Bone marrow aspirate smear — 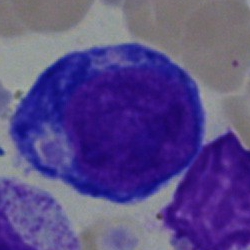
The morphological class is proerythroblast.